250×250 px; bone marrow smear — 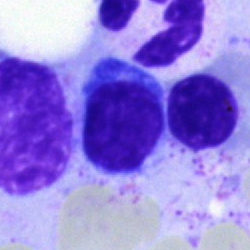 Specimen: bone marrow aspirate smear.
Classification: lymphocyte.